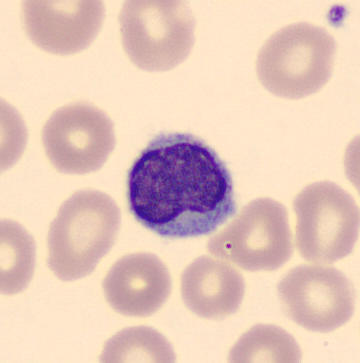Peripheral blood smear.
The morphological class is lymphocyte.